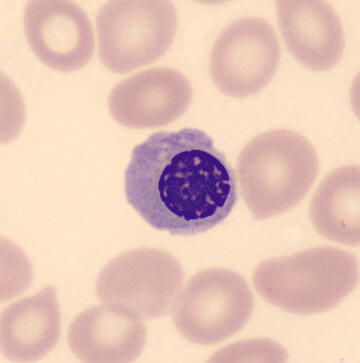Image: Peripheral blood film. Cropped around one cell.
This is a normoblast.